Bone marrow smear: 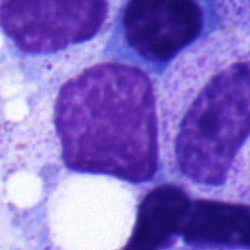
Q: Which cell type is shown here?
A: This is a metamyelocyte.